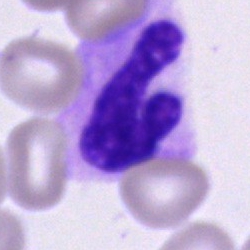Classification: stab cell.